Bone marrow aspirate smear:
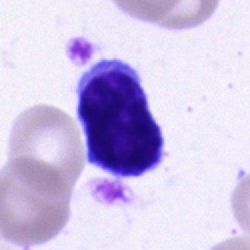Q: What type of cell is this?
A: Lymphocyte.